Bone marrow smear — 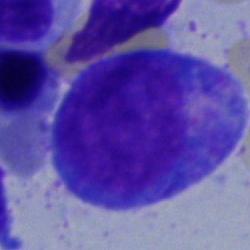 This is a promyelocyte.